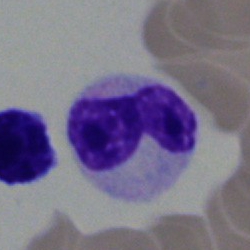

{"cell_type": "band-form neutrophil", "lineage": "myeloid"}